Bone marrow aspirate smear.
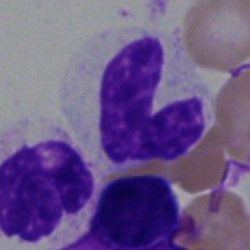 The cell is band-form neutrophil.